40× oil immersion. Bone marrow aspirate smear
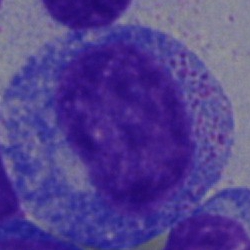

Impression → progranulocyte.